Bone marrow smear. Brightfield, 40× oil-immersion objective.
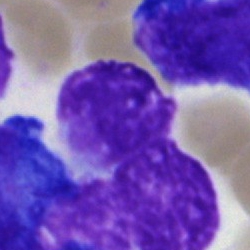{"cell_type": "artefact"}